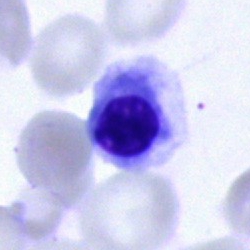 Morphology consistent with a nucleated red cell.